Bone marrow aspirate smear.
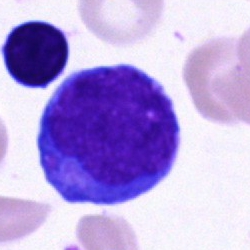 The classification is proerythroblast.